Bone marrow aspirate smear:
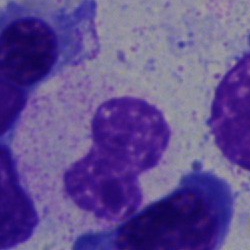The cell is band-form neutrophil.